Bone marrow smear — 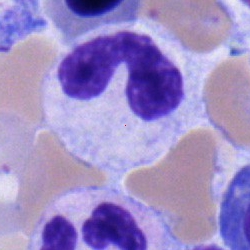

Q: What is shown here?
A: A stab cell.